Bone marrow smear.
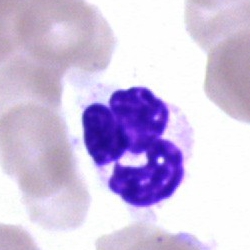 Q: What type of cell is this?
A: This is a neutrophil (segmented).